Bone marrow smear
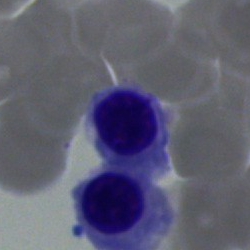
{"cell_type": "nucleated red blood cell"}